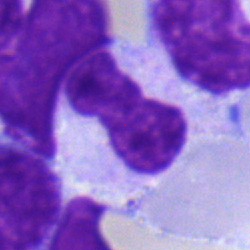

Morphology → band neutrophil.